Bone marrow smear:
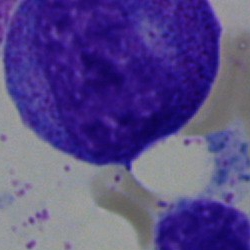

The cell shown is a progranulocyte.